Bone marrow aspirate smear.
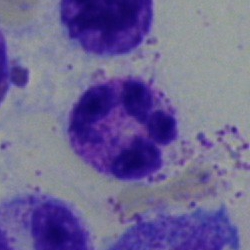
Cell at the center identified as a neutrophil (segmented).